Bone marrow aspirate smear · 40× oil immersion: 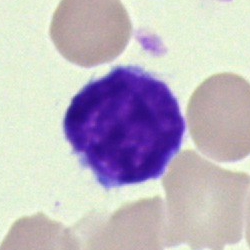 A lymphocyte.